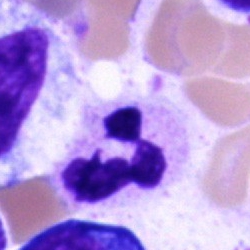
Q: What is shown here?
A: This is an eosinophil.